Brightfield microscopy, 40× oil immersion. Bone marrow smear:
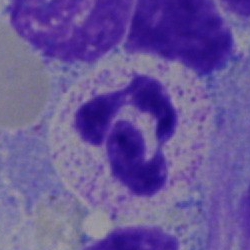

Q: What type of cell is this?
A: Polymorphonuclear neutrophil.